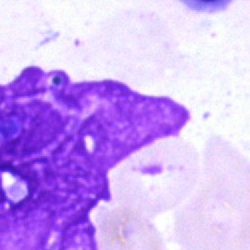
Bone marrow aspirate smear, cell at the center — artifact.